Bone marrow smear · Pappenheim-stained · 250×250
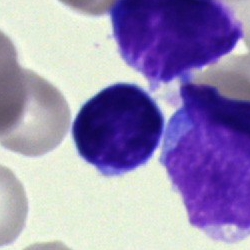

Cell — lymphocyte.